Field centered on one cell. Bone marrow aspirate smear — 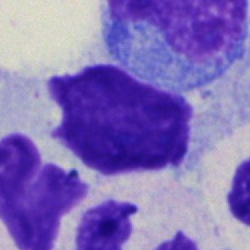The cell shown is an artefact.